Bone marrow aspirate smear; May-Grünwald-Giemsa stain.
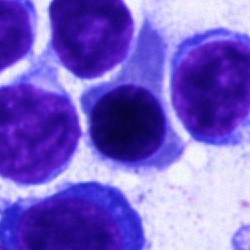

Cell at the center identified as an erythroblast.